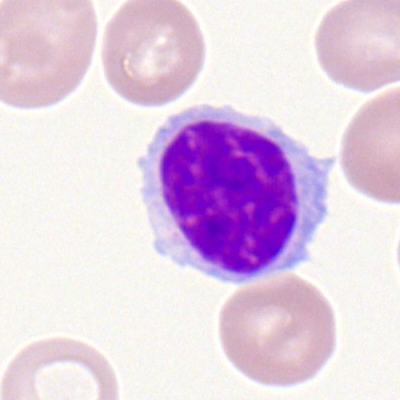
{"cell_type": "typical lymphocyte", "lineage": "lymphoid"}